May-Grünwald-Giemsa/Pappenheim stain; bone marrow aspirate smear.
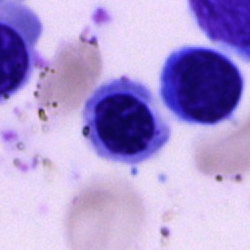 Q: What is the morphological classification of this cell?
A: It is a normoblast.